Bone marrow aspirate smear
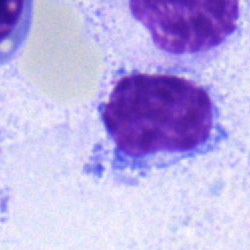
Classification = eosinophil.